Bone marrow smear — 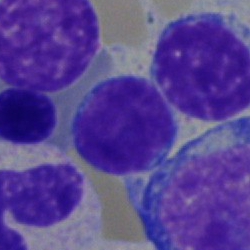
Cell = lymphocyte.